Bone marrow aspirate smear; 250×250 px; May-Grünwald-Giemsa/Pappenheim stain:
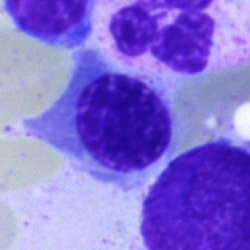
Q: What is shown here?
A: Nucleated red cell.